Peripheral blood smear · 100× oil immersion, 14.14 px/µm:
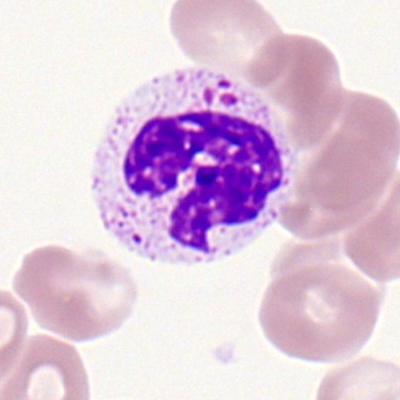 Morphology consistent with a segmented neutrophil.